250×250 px. Bone marrow smear
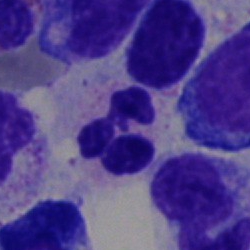

Q: What is shown here?
A: A neutrophil (segmented).